Bone marrow aspirate smear: 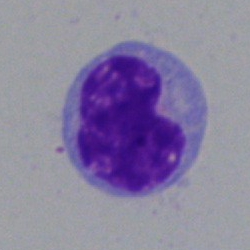
Q: What is the morphological classification of this cell?
A: This is a lymphocyte.